Bone marrow smear — 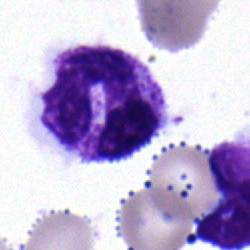
A stab cell.